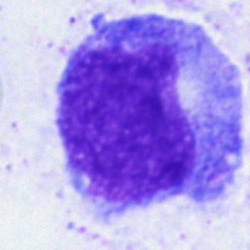Q: What type of cell is this?
A: A promyelocyte.